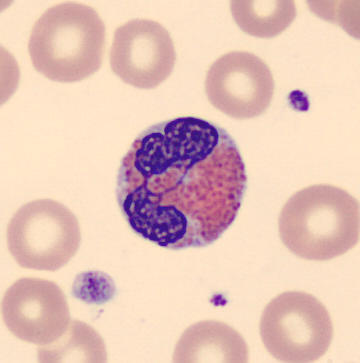

Acquisition: Peripheral blood film; MGG-stained. Morphological class — eosinophil.